Bone marrow aspirate smear. May-Grünwald-Giemsa stain — 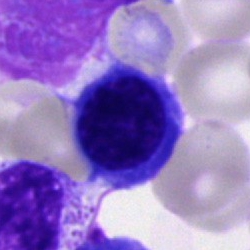
Q: Which cell type is shown here?
A: It is a normoblast.